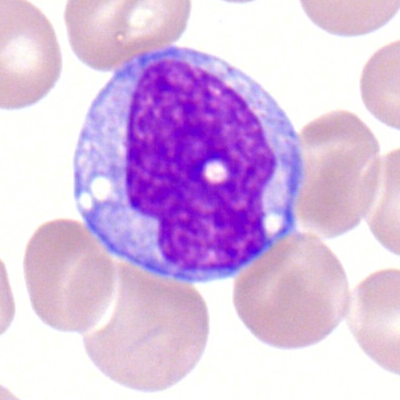

Morphology → monocyte.